Bone marrow smear.
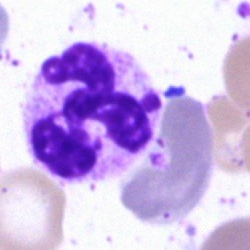 Morphology consistent with a neutrophil (segmented).